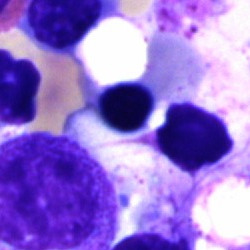Showing an unidentifiable cell.